40× objective, oil immersion; 250 by 250 pixels; bone marrow aspirate smear:
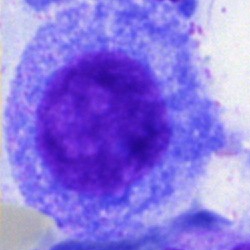A progranulocyte.